Bone marrow smear; 40× oil immersion: 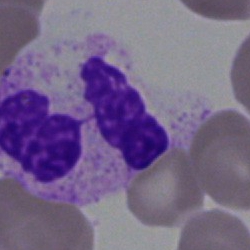A segmented neutrophil.